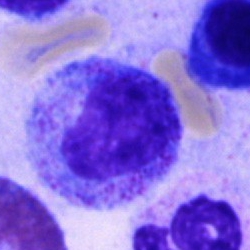
Q: Which cell type is shown here?
A: This is a myelocyte.